Bone marrow aspirate smear. 40× objective, oil immersion — 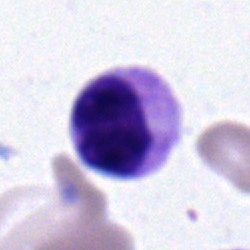Showing a metamyelocyte.